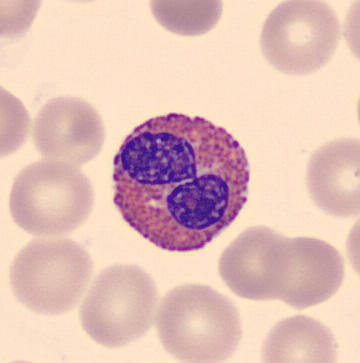
Field centered on one cell; May-Grünwald-Giemsa-stained; peripheral blood smear.

Morphology → eosinophil.